Bone marrow smear.
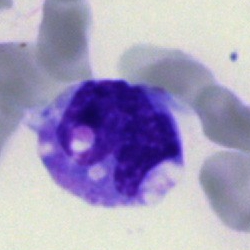 Specimen: bone marrow smear.
Cell: monocyte.
Lineage: myeloid.